Single-cell crop · bone marrow smear:
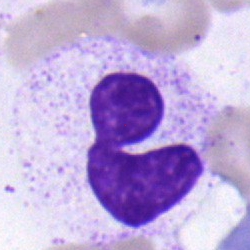
Neutrophil (segmented).